Bone marrow smear:
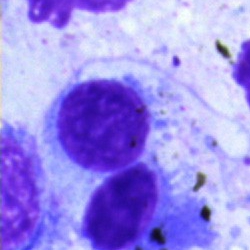 Morphological class = lymphocyte.